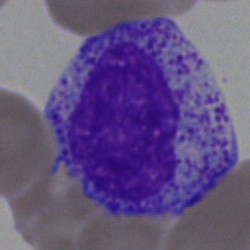 A progranulocyte.